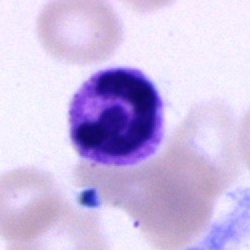
Q: What is shown here?
A: This is a neutrophil (segmented).